Bone marrow smear
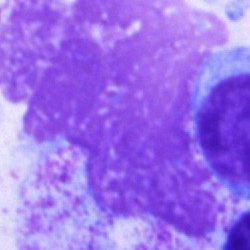

Specimen: bone marrow smear.
Cell: artifact.